250×250 px · bone marrow smear:
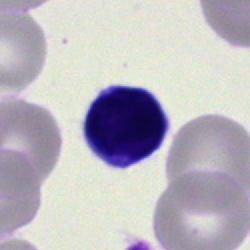Morphology consistent with a lymphocyte.